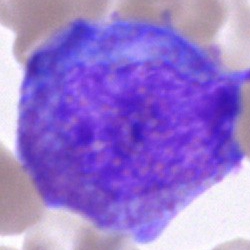This is an eosinophilic granulocyte.